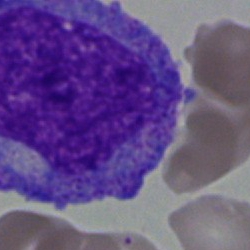

Classification = progranulocyte.